Bone marrow smear
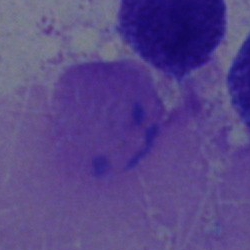{"cell_type": "artefact"}